Bone marrow smear:
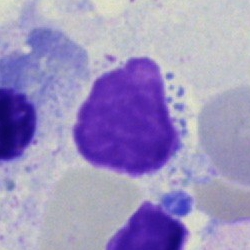

Specimen: bone marrow aspirate smear.
Classification: artefact.